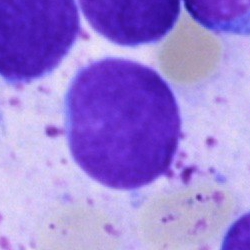

Classification = blast.